Bone marrow smear.
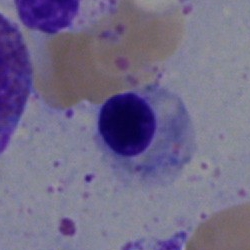

The cell shown is a normoblast.